Bone marrow aspirate smear · Pappenheim-stained.
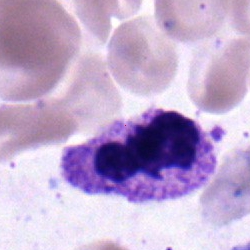

Morphology consistent with a polymorphonuclear neutrophil.